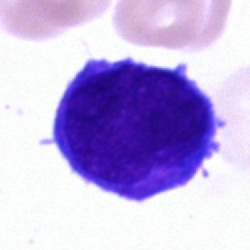
Q: What type of cell is this?
A: A blast.